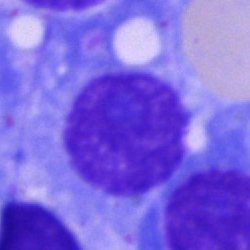 Q: What is the morphological classification of this cell?
A: A plasmacyte.